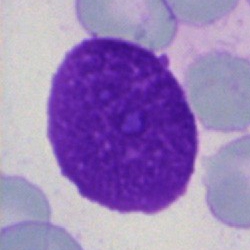Morphology consistent with an artifact.